Peripheral blood film:
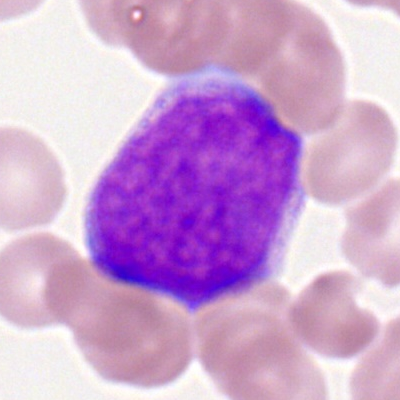
Specimen: peripheral blood smear.
Cell type: myeloblast.